MGG-stained; cell of interest centered in the field; bone marrow aspirate smear
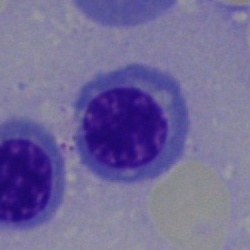Morphology → erythroblast.